Pappenheim-stained · brightfield microscopy, 40× oil immersion · bone marrow smear: 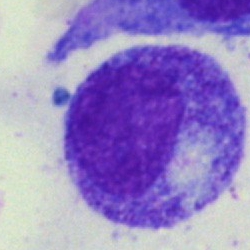 Specimen: bone marrow smear.
Morphological class: progranulocyte.